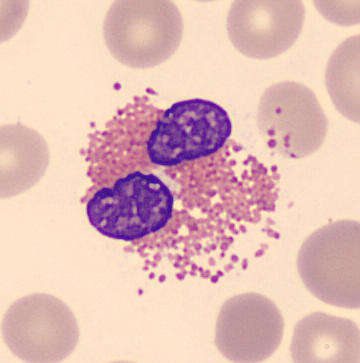

Showing an eosinophil.